Peripheral blood smear: 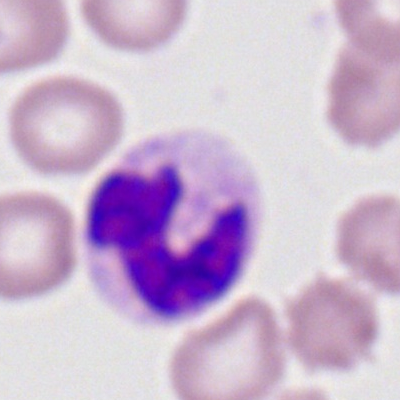

Specimen: peripheral blood smear.
Cell type: segmented neutrophil.